Bone marrow aspirate smear · brightfield microscopy, 40× oil immersion
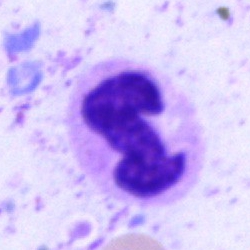
A segmented neutrophil.